Peripheral blood smear — 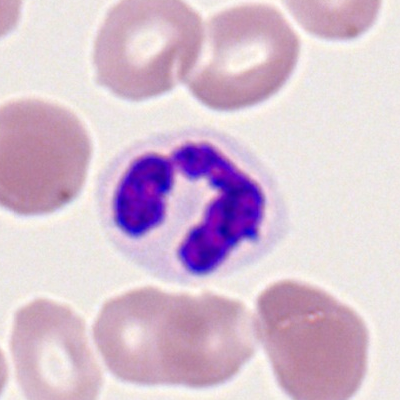 Q: Which cell type is shown here?
A: It is a neutrophil (segmented).